Peripheral blood film
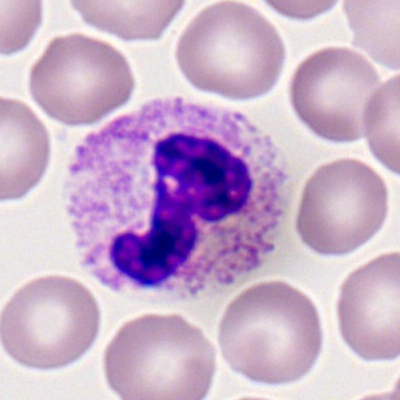

Showing a segmented neutrophil.